Bone marrow aspirate smear; brightfield, 40× oil-immersion objective:
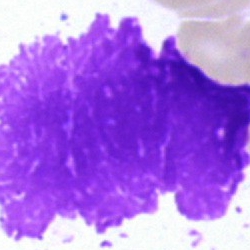
This is an artefact.